250×250 · bone marrow aspirate smear:
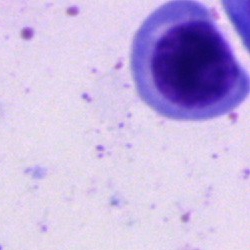 Showing a nucleated red blood cell.